May-Grünwald-Giemsa stain. 250×250 px. Bone marrow smear
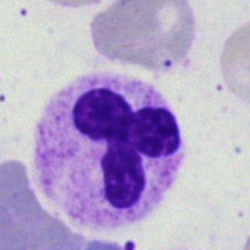 Morphological class: neutrophil (segmented).